Cell of interest centered in the field; brightfield, 100× oil-immersion objective; peripheral blood film:
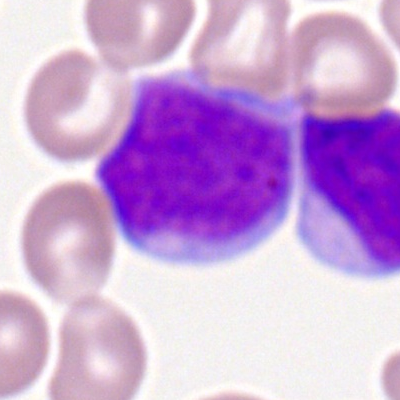Morphology consistent with a myeloblast.